May-Grünwald-Giemsa stain; bone marrow aspirate smear:
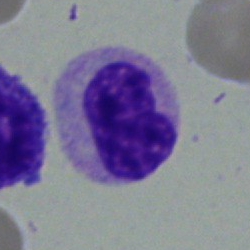

Impression → neutrophil (band).